Bone marrow aspirate smear. 40× objective, oil immersion. Cell of interest centered in the field: 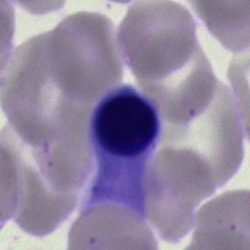Morphology consistent with a normoblast.